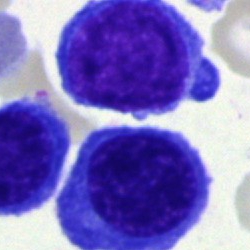A normoblast.